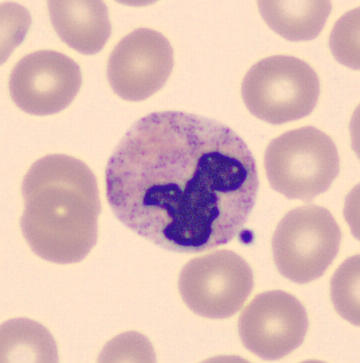

Image: Peripheral blood film. The cell shown is a polymorphonuclear neutrophil.